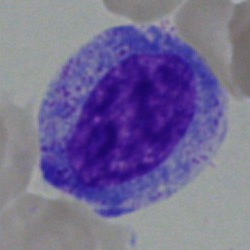 Specimen: bone marrow aspirate smear.
Classification: progranulocyte.